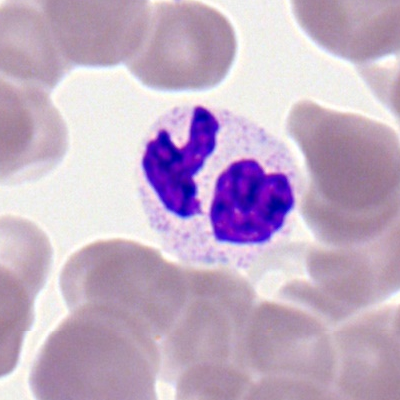

Q: What is the morphological classification of this cell?
A: This is a segmented neutrophil.